Bone marrow smear
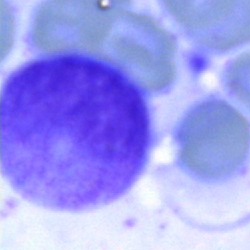
Morphology consistent with an unidentifiable cell.